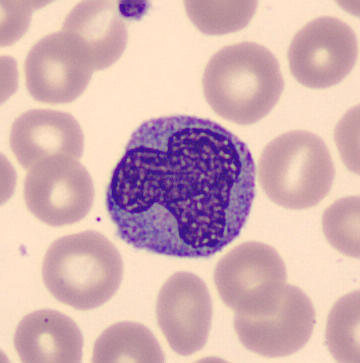

Cell: monocyte. Peripheral blood film.